Peripheral blood smear:
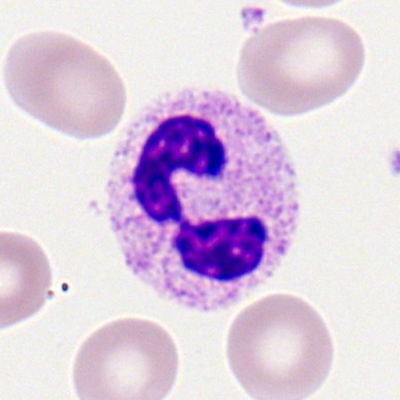Morphological class — segmented neutrophil.